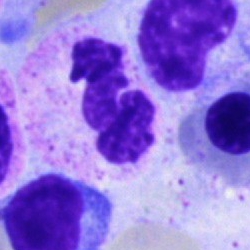Specimen: bone marrow aspirate smear.
Cell type: neutrophil (segmented).
Lineage: myeloid.